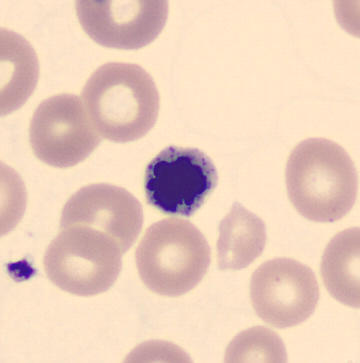 Acquisition: Peripheral blood film.
Impression → normoblast.